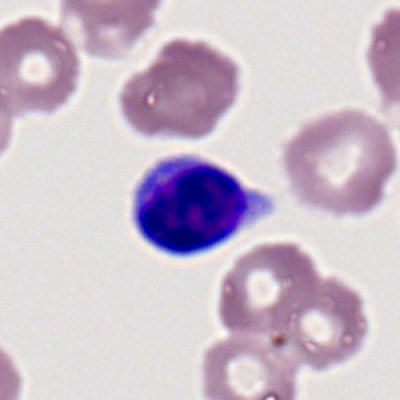
Morphology → typical lymphocyte.